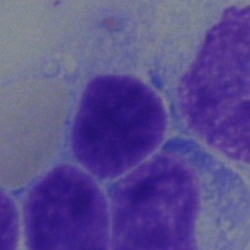Single-cell crop from a bone marrow smear: lymphocyte.